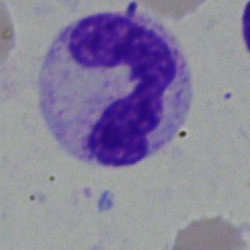Q: What is the morphological classification of this cell?
A: This is a band-form neutrophil.